Bone marrow aspirate smear.
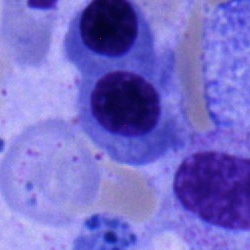 This is an erythroblast.